Bone marrow smear. MGG-stained. 40× oil immersion:
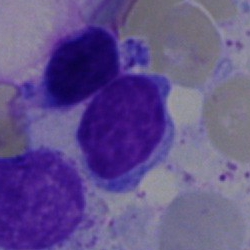A lymphocyte.